Pappenheim-stained; bone marrow aspirate smear:
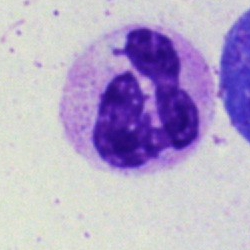Q: What cell is this?
A: Stab cell.